Bone marrow smear.
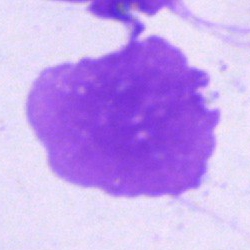
Specimen: bone marrow aspirate smear.
Morphological class: artefact.